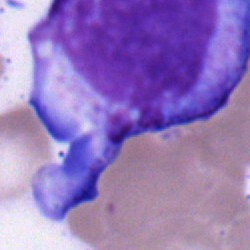
Morphological class = blast.